Single-cell crop · bone marrow aspirate smear
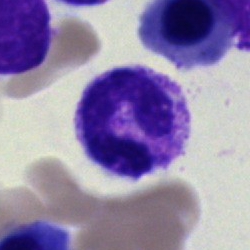

Classification — neutrophil (segmented).